Bone marrow aspirate smear; 250×250:
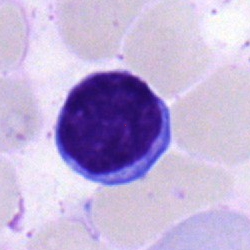Showing a lymphocyte.